Romanowsky-stained; peripheral blood film
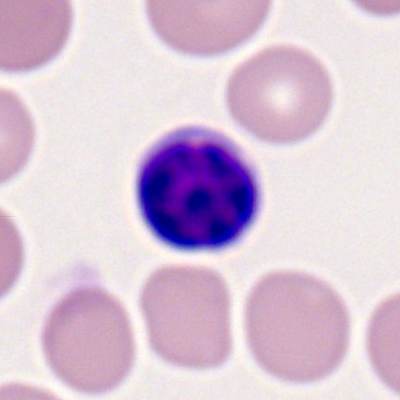
The cell shown is a lymphocyte.